250×250 · Pappenheim-stained · bone marrow smear — 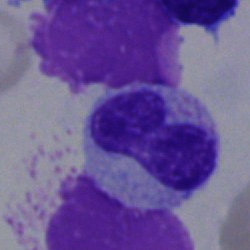 Q: Identify the cell.
A: A stab cell.